Bone marrow aspirate smear.
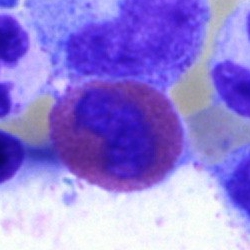 Cell type = eosinophilic granulocyte.